Bone marrow smear: 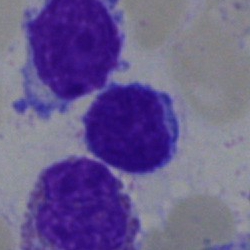The cell shown is a lymphocyte.